Bone marrow aspirate smear:
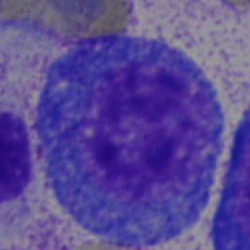
Q: What is the morphological classification of this cell?
A: Promyelocyte.